40× oil immersion; bone marrow smear; 250 by 250 pixels: 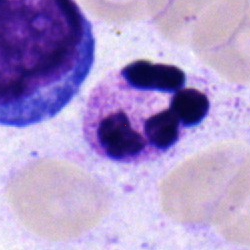 The classification is segmented neutrophil.